Bone marrow aspirate smear — 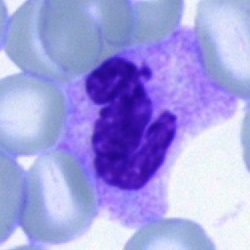

Q: Which cell type is shown here?
A: It is a polymorphonuclear neutrophil.